Brightfield, 40× oil-immersion objective; bone marrow aspirate smear; single-cell crop:
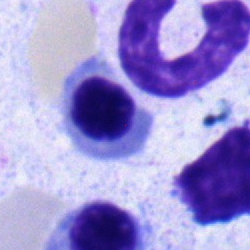

Specimen: bone marrow aspirate smear.
Cell: nucleated red cell.
Lineage: erythroid.